Bone marrow smear — 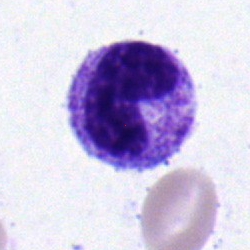Q: What is the morphological classification of this cell?
A: This is a metamyelocyte.